Bone marrow aspirate smear
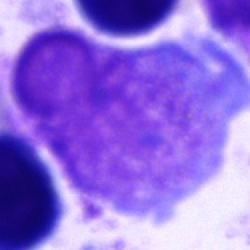
Cell type = artifact.